Bone marrow smear.
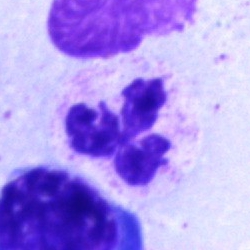
This is a segmented neutrophil.